Brightfield, 40× oil-immersion objective · bone marrow smear: 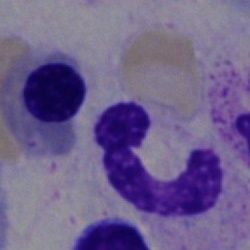 The cell shown is a segmented neutrophil.